Bone marrow smear
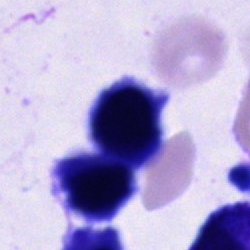An unidentifiable cell.